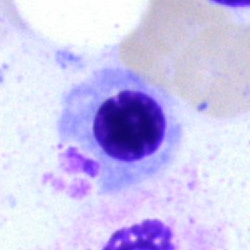

Morphological class: nucleated red cell.